40× oil immersion. Bone marrow smear. May-Grünwald-Giemsa/Pappenheim stain.
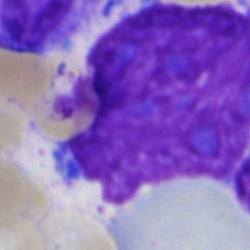Specimen: bone marrow aspirate smear.
Cell: artefact.